Bone marrow aspirate smear; Pappenheim-stained.
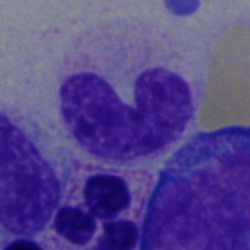
A band-form neutrophil.